Bone marrow aspirate smear
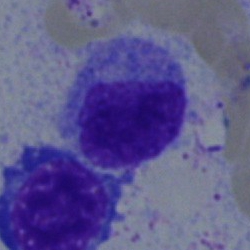

Morphology consistent with a myelocyte.